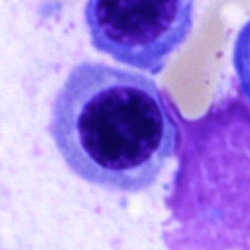 The classification is nucleated red blood cell.